Bone marrow aspirate smear; May-Grünwald-Giemsa/Pappenheim stain.
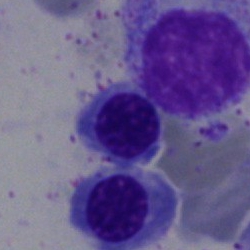 Q: What is the morphological classification of this cell?
A: A normoblast.